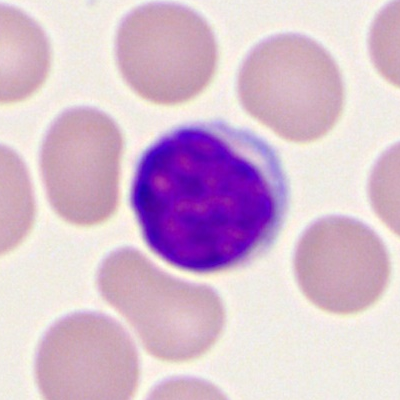

Q: Identify the cell.
A: It is a typical lymphocyte.